Bone marrow aspirate smear — 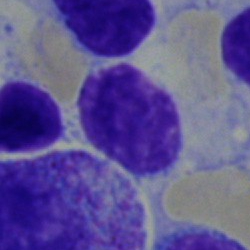 Showing a lymphocyte.